May-Grünwald-Giemsa stain; bone marrow smear.
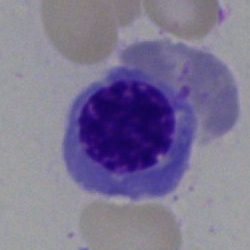

Showing a nucleated red cell.